Bone marrow smear; brightfield microscopy, 40× oil immersion
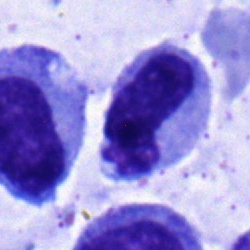
Specimen: bone marrow smear.
Classification: band-form neutrophil.
Lineage: myeloid.